Bone marrow smear; May-Grünwald-Giemsa/Pappenheim stain.
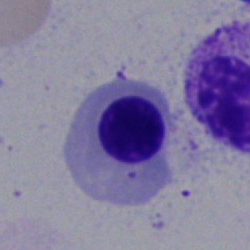Q: Identify the cell.
A: This is a nucleated red blood cell.